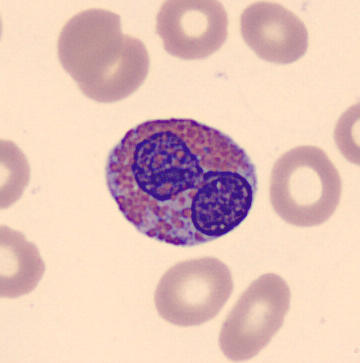
An eosinophilic granulocyte on a peripheral blood smear.